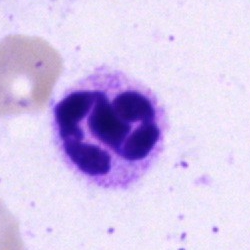
Cell: polymorphonuclear neutrophil.